Bone marrow aspirate smear: 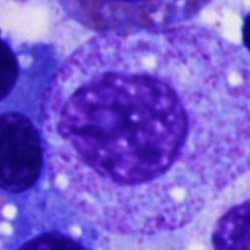The cell shown is a myelocyte.